Bone marrow aspirate smear — 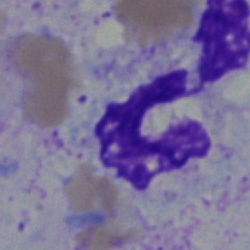Specimen: bone marrow aspirate smear.
Cell type: segmented neutrophil.
Lineage: myeloid.